Bone marrow aspirate smear: 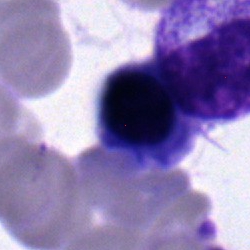
Morphology consistent with a normoblast.